Single-cell crop; bone marrow aspirate smear — 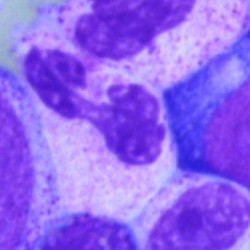

Q: What is shown here?
A: Neutrophil (segmented).